250×250; 40× oil immersion; bone marrow smear
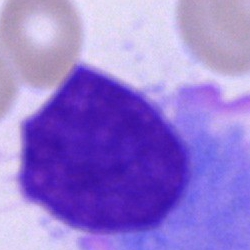

Morphological class — plasmacyte.